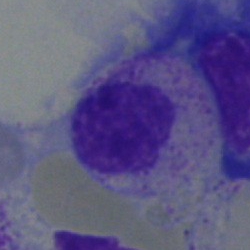Impression → myelocyte.